Bone marrow smear
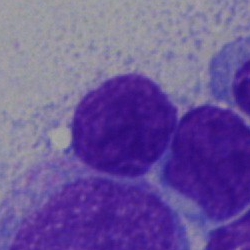 Specimen: bone marrow smear.
Cell type: lymphocyte.